250×250; bone marrow smear
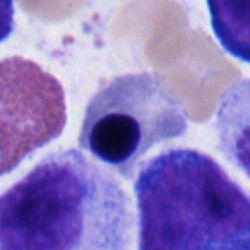Showing a nucleated red blood cell.